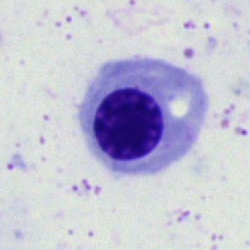 Morphology — nucleated red blood cell.